Bone marrow aspirate smear; 250×250:
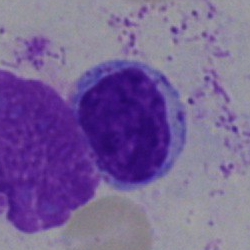 Showing a lymphocyte.